Brightfield, 40× oil-immersion objective. Bone marrow smear. Cropped around one cell — 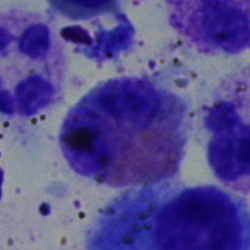

Morphology consistent with an eosinophil.